Bone marrow aspirate smear — 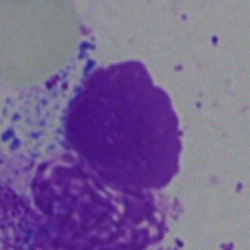 Classification = artifact.